250 by 250 pixels. May-Grünwald-Giemsa stain. Bone marrow smear:
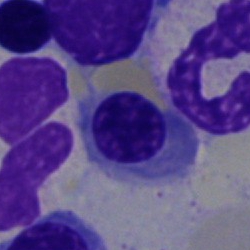Specimen: bone marrow aspirate smear.
Cell: nucleated red cell.